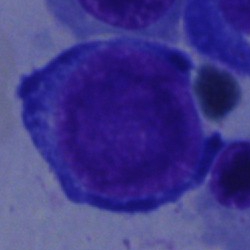
Morphology consistent with a pronormoblast.